Bone marrow smear: 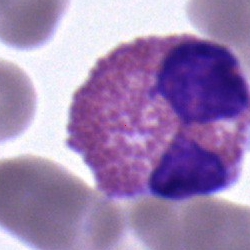Morphology → eosinophil.